Bone marrow smear · field centered on one cell · image size 250×250:
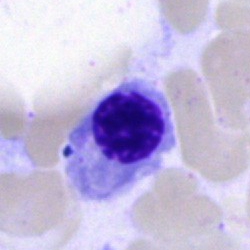Q: What cell is this?
A: This is a normoblast.